Bone marrow smear: 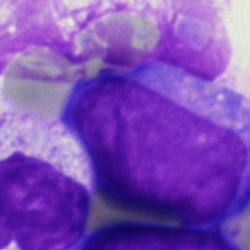 Cell type = blast cell.